Bone marrow aspirate smear
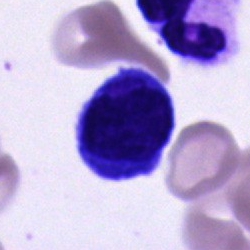 Unidentifiable cell.